Bone marrow aspirate smear.
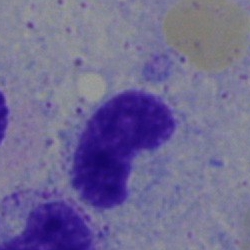Q: Identify the cell.
A: Band neutrophil.